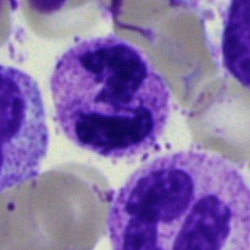Showing a segmented neutrophil.